Bone marrow aspirate smear — 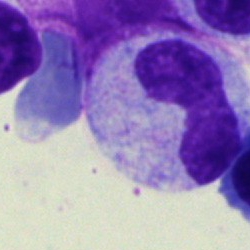
Classification — stab cell.